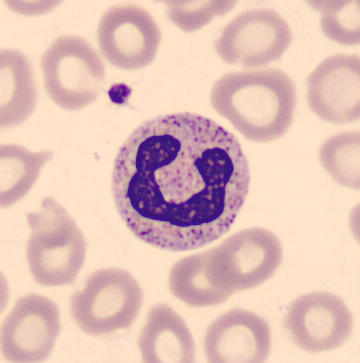 Peripheral blood smear.

Classification = band-form neutrophil.